Bone marrow aspirate smear · field centered on one cell · 250×250.
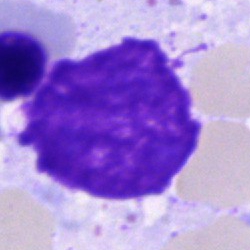
Specimen: bone marrow smear.
Classification: artifact.